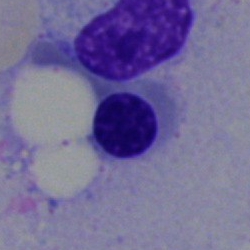
Specimen: bone marrow smear.
Cell: erythroblast.
Lineage: erythroid.